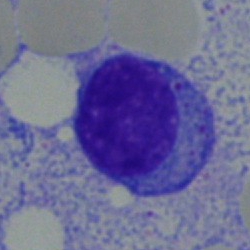
Q: What type of cell is this?
A: This is a plasma cell.